Field centered on one cell; bone marrow smear
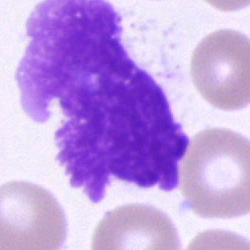 Morphology consistent with an artifact.